250 by 250 pixels. Bone marrow smear
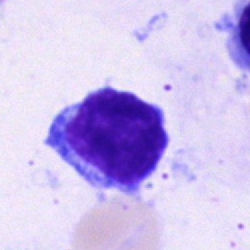

Specimen: bone marrow smear.
Cell type: lymphocyte.